May-Grünwald-Giemsa/Pappenheim stain. Bone marrow aspirate smear.
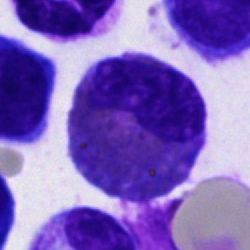Morphology consistent with an eosinophilic granulocyte.